250×250. Bone marrow smear.
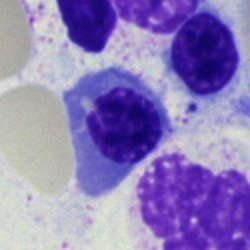 Showing an erythroblast.